Bone marrow smear.
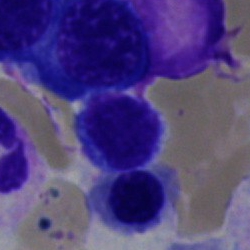{"cell_type": "nucleated red blood cell"}